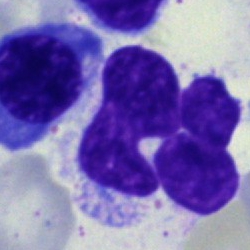
An artefact on a bone marrow smear.